Bone marrow aspirate smear. Image size 250×250: 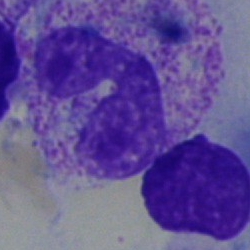

Q: What type of cell is this?
A: It is a neutrophil (band).